Bone marrow smear:
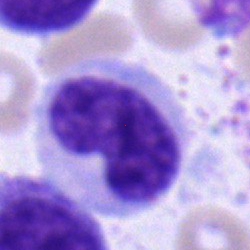Band neutrophil.